Cropped around one cell; bone marrow aspirate smear:
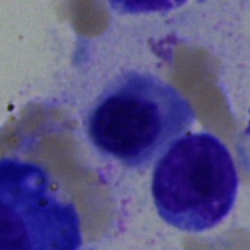 Impression — nucleated red cell.